40× oil immersion · bone marrow aspirate smear · cell of interest centered in the field.
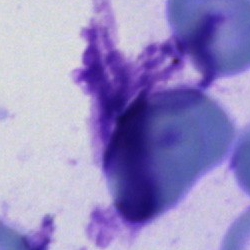 Morphological class = artifact.